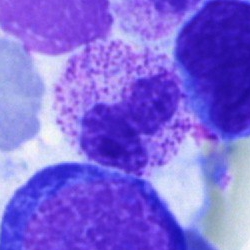Single-cell crop from a bone marrow smear: neutrophil (segmented).